MGG-stained · bone marrow aspirate smear:
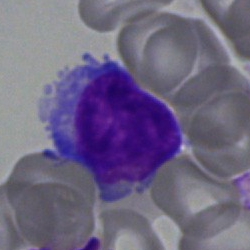Morphology → lymphocyte.